Bone marrow aspirate smear — 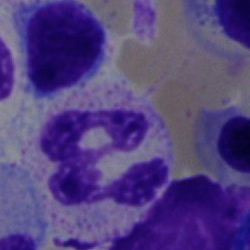
Q: What is the morphological classification of this cell?
A: Segmented neutrophil.